May-Grünwald-Giemsa/Pappenheim stain. Bone marrow aspirate smear
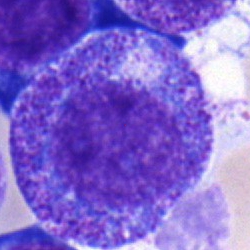Impression — progranulocyte.